Bone marrow smear:
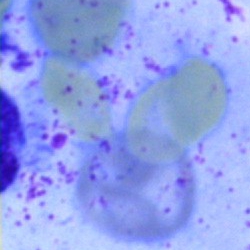
Morphology consistent with an artifact.